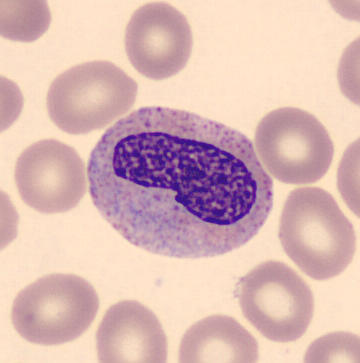Preparation: Peripheral blood film.
Cell — metamyelocyte.